Bone marrow smear · May-Grünwald-Giemsa/Pappenheim stain
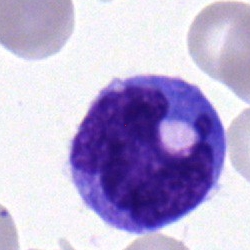

Q: What type of cell is this?
A: It is a monocyte.